Cell of interest centered in the field; bone marrow smear.
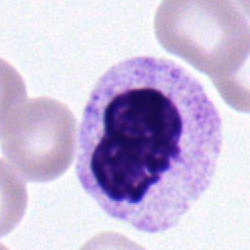 This is a myelocyte.